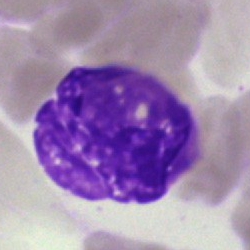 Impression — artifact.